250×250 px · bone marrow smear · brightfield, 40× oil-immersion objective
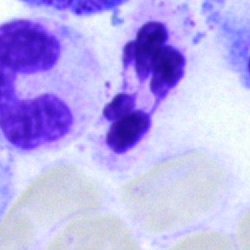

The cell shown is a neutrophil (segmented).